250×250 px; bone marrow aspirate smear — 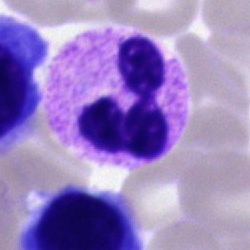
Classification — polymorphonuclear neutrophil.